Bone marrow aspirate smear: 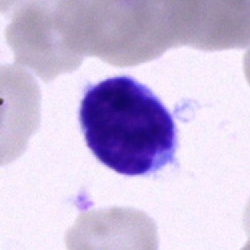Showing a lymphocyte.